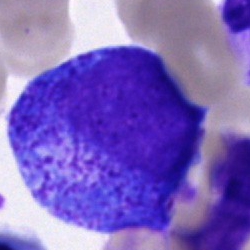{"cell_type": "promyelocyte"}